Bone marrow aspirate smear.
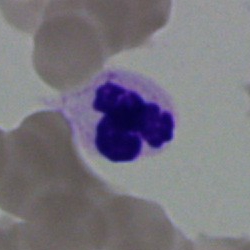
{"cell_type": "polymorphonuclear neutrophil"}